Bone marrow smear. Brightfield microscopy, 40× oil immersion
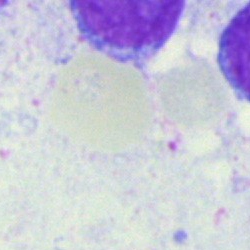The cell shown is an artefact.